Bone marrow smear
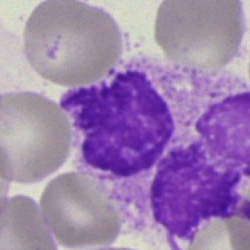
This is an artifact.